Bone marrow smear; May-Grünwald-Giemsa stain:
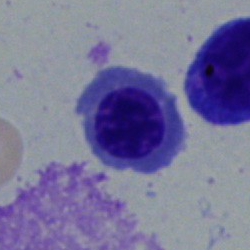 Cell = normoblast.